Bone marrow aspirate smear; brightfield microscopy, 40× oil immersion; field centered on one cell: 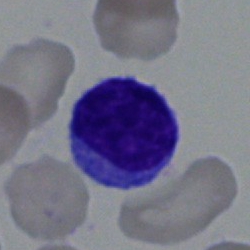
A lymphocyte.